Bone marrow smear
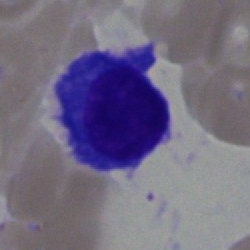 Impression — plasmacyte.